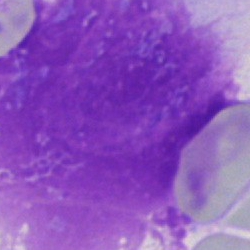Cell at the center identified as an artefact.